Peripheral blood film
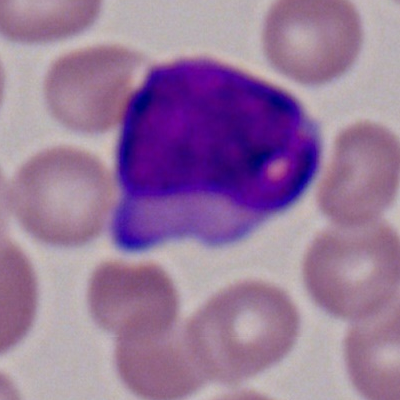Myeloid blast.